Bone marrow aspirate smear — 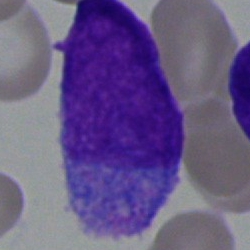

Blast cell.